Bone marrow smear: 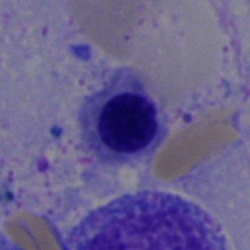Showing a nucleated red cell.